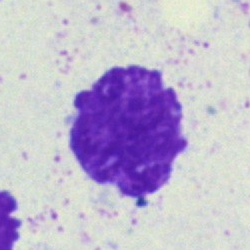
Cell at the center identified as an artefact.